Bone marrow aspirate smear:
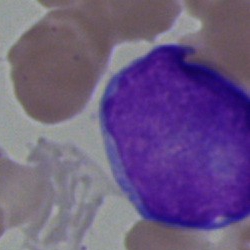 Blast.